Bone marrow aspirate smear; MGG-stained.
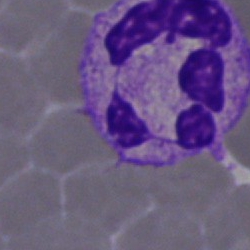 Cell: polymorphonuclear neutrophil.